Bone marrow smear: 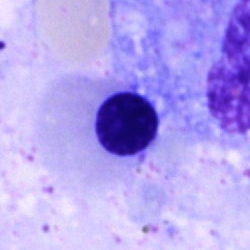
{"cell_type": "normoblast", "lineage": "erythroid"}